Peripheral blood film. 400 by 400 pixels — 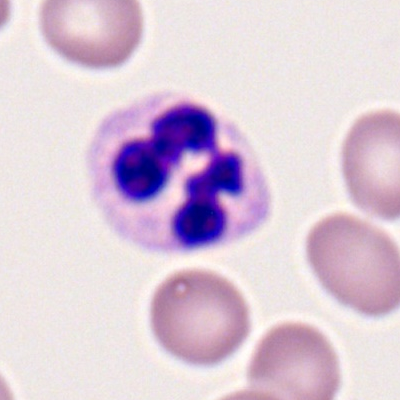

The cell shown is a neutrophil (segmented).